M8 digital microscope (Precipoint), 100× oil immersion. 400 by 400 pixels. Peripheral blood smear
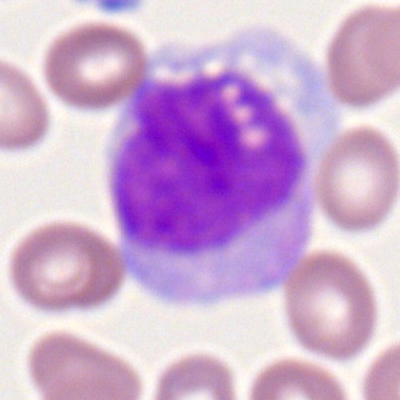The cell shown is a monocyte.